40× objective, oil immersion; field centered on one cell; bone marrow smear:
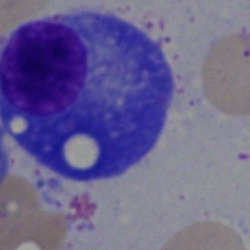

Cell at the center identified as a plasmacyte.